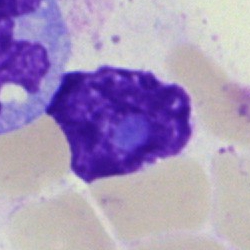 Morphological class — artifact.